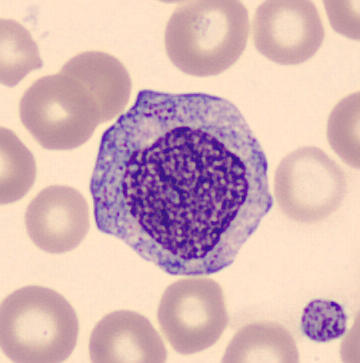Progranulocyte.